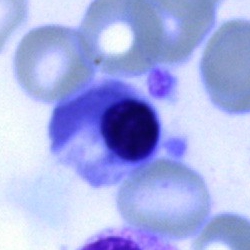Specimen: bone marrow smear.
Cell: nucleated red blood cell.
Lineage: erythroid.